Bone marrow aspirate smear · May-Grünwald-Giemsa/Pappenheim stain · image size 250×250: 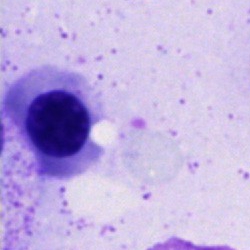{"cell_type": "erythroblast", "lineage": "erythroid"}